Cropped around one cell; bone marrow aspirate smear: 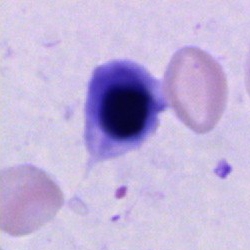
This is a normoblast.